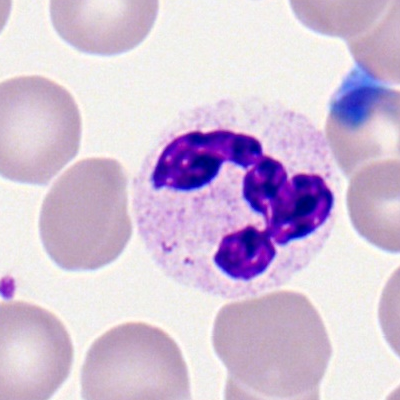
Cell type — polymorphonuclear neutrophil.